Peripheral blood film — 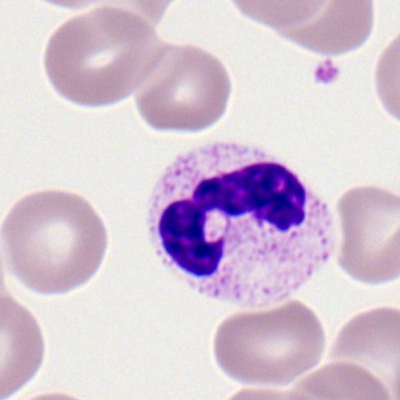The cell shown is a neutrophil (segmented).